Bone marrow aspirate smear — 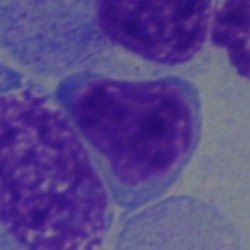Cell = blast cell.